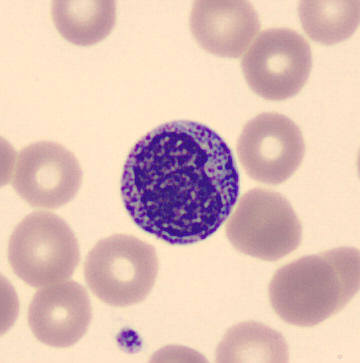
Peripheral blood smear.
Classification: myelocyte.